Bone marrow smear · cropped around one cell
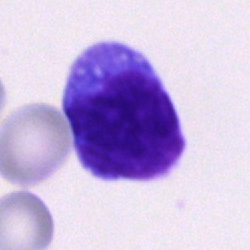 Q: What is the morphological classification of this cell?
A: It is a blast cell.